Bone marrow aspirate smear · 40× objective, oil immersion:
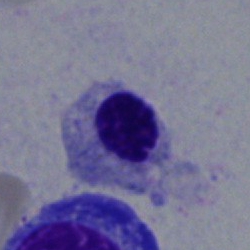

Impression → normoblast.